Bone marrow smear
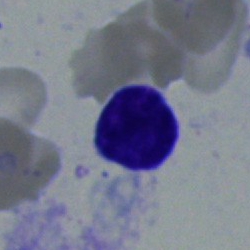 Specimen: bone marrow aspirate smear.
Cell type: lymphocyte.
Lineage: lymphoid.